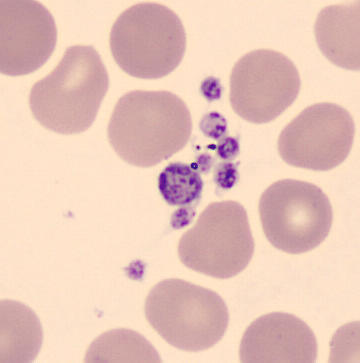 May-Grünwald-Giemsa-stained · peripheral blood smear.

Q: What is shown here?
A: A platelet.